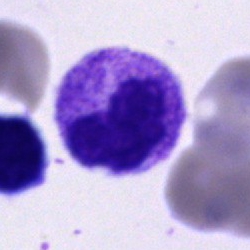Cell type: metamyelocyte.